Bone marrow aspirate smear:
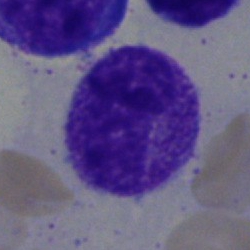 This is a myelocyte.